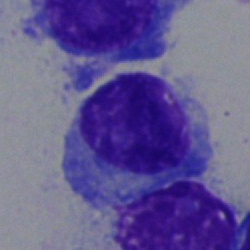 Q: What cell is this?
A: This is a plasma cell.